Bone marrow smear. 40× objective, oil immersion.
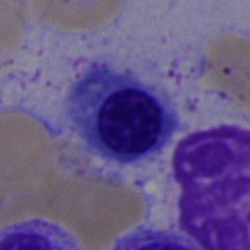 This is a normoblast.